Bone marrow aspirate smear · brightfield microscopy, 40× oil immersion:
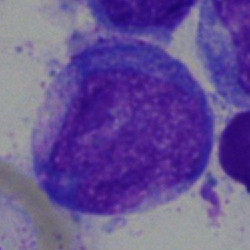Specimen: bone marrow aspirate smear.
Classification: progranulocyte.
Lineage: myeloid.